Cell of interest centered in the field · image size 250×250 · bone marrow smear
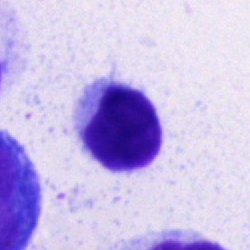 Classification = lymphocyte.